Bone marrow smear: 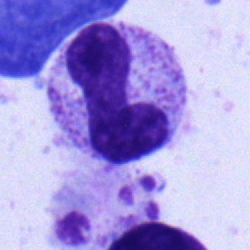 A band neutrophil.